Image size 250×250; bone marrow aspirate smear: 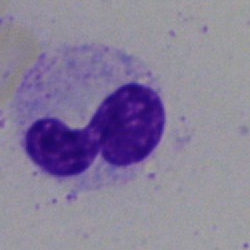 Cell = polymorphonuclear neutrophil.